Bone marrow aspirate smear. Brightfield microscopy, 40× oil immersion — 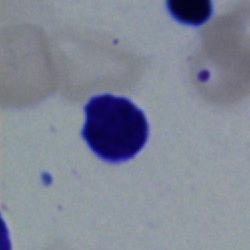 Cell type — lymphocyte.